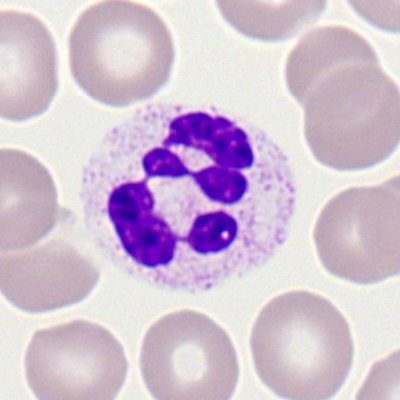Cell = segmented neutrophil.